Bone marrow smear — 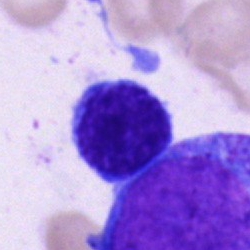
Morphological class — lymphocyte.